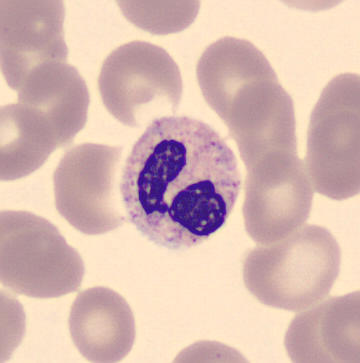 Acquisition: Peripheral blood smear; cropped around one cell; MGG-stained.
Morphology → neutrophil (segmented).